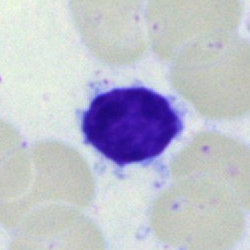

Q: What cell is this?
A: A lymphocyte.